Bone marrow smear
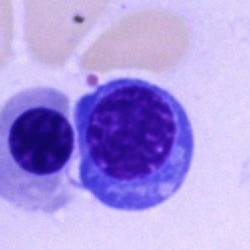

Q: What type of cell is this?
A: It is a normoblast.